Bone marrow smear: 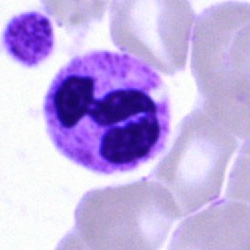Classification: polymorphonuclear neutrophil.